Bone marrow smear
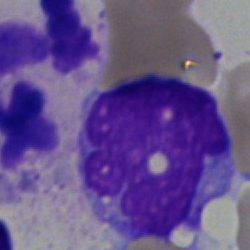

Q: What cell is this?
A: This is a segmented neutrophil.